Bone marrow smear:
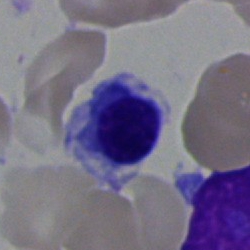

Cell at the center identified as a normoblast.